CellaVision DM96 digital cell image · cropped around one cell · peripheral blood film:
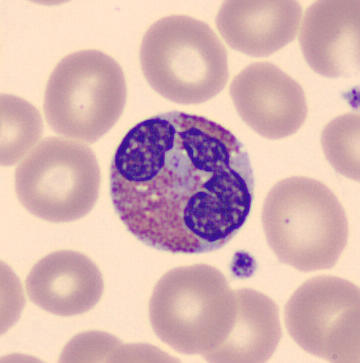Morphology consistent with an eosinophilic granulocyte.